Bone marrow smear; brightfield, 40× oil-immersion objective: 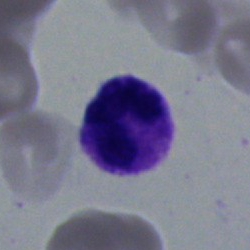Morphological class: polymorphonuclear neutrophil.